Cropped around one cell. Peripheral blood smear:
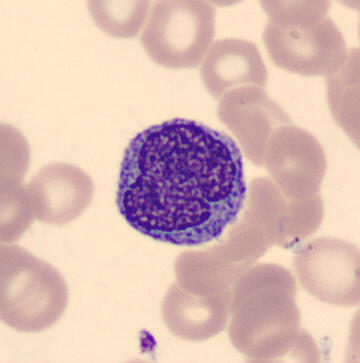
Monocyte.